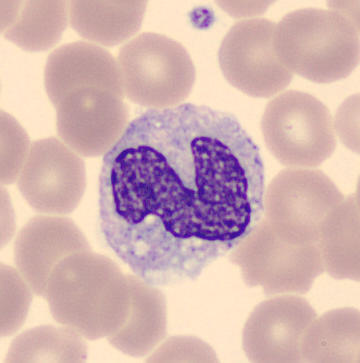Preparation: Imaged on a CellaVision DM96 analyser. Field centered on one cell. Peripheral blood smear.
Impression → monocyte.